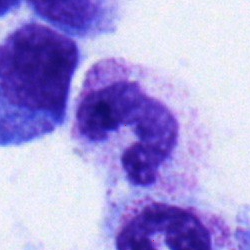 The morphological class is band neutrophil.